Bone marrow aspirate smear
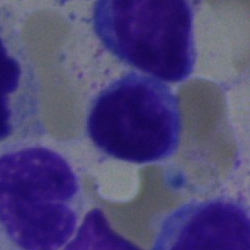
Impression — lymphocyte.